Bone marrow smear.
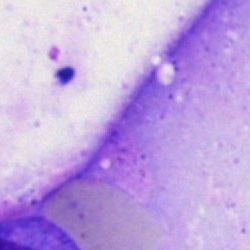
Cell at the center identified as an artefact.